250×250 px. Bone marrow smear:
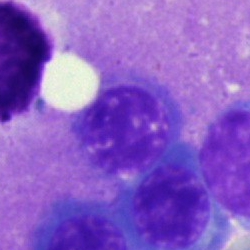
Specimen: bone marrow smear.
Classification: nucleated red cell.
Lineage: erythroid.